Cell of interest centered in the field · bone marrow aspirate smear — 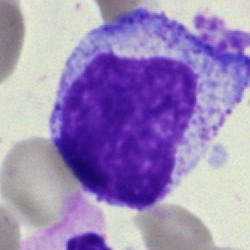

Morphology consistent with a myelocyte.